Bone marrow aspirate smear:
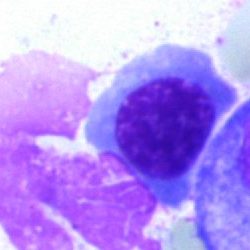 This is an erythroblast.